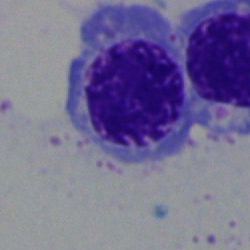A nucleated red cell on a bone marrow smear.